Bone marrow smear
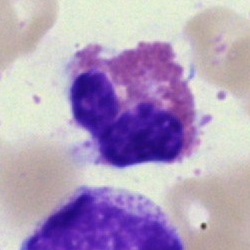Cell type: eosinophil.